Bone marrow smear; 250×250 — 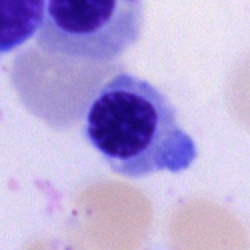Q: Which cell type is shown here?
A: Nucleated red cell.